May-Grünwald-Giemsa/Pappenheim stain. Bone marrow smear: 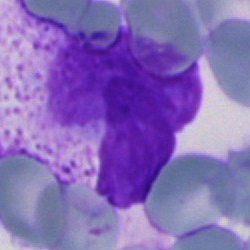 Q: What is shown here?
A: An artefact.